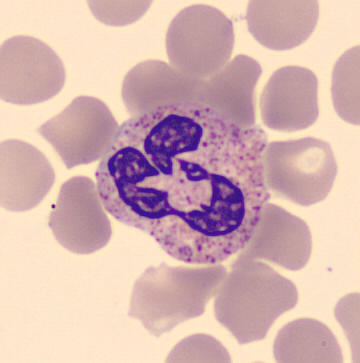 Morphological class: neutrophil (segmented).

Peripheral blood smear.